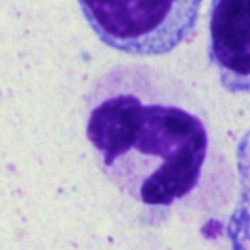

Cell = segmented neutrophil.